Field centered on one cell. Bone marrow smear
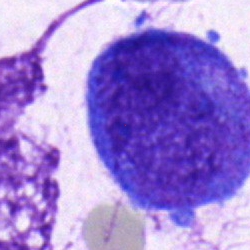
The cell shown is a blast.